100× objective, oil immersion; peripheral blood smear: 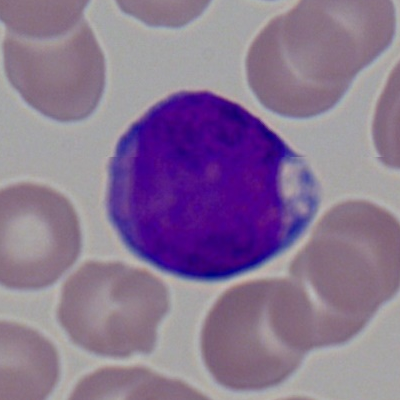 This is a myeloid blast.